Bone marrow aspirate smear:
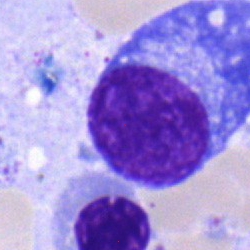
Morphological class = plasma cell.